Bone marrow smear.
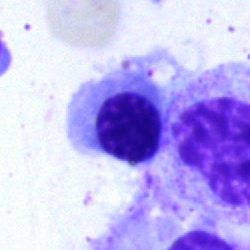
Q: What is shown here?
A: A nucleated red blood cell.